Bone marrow smear.
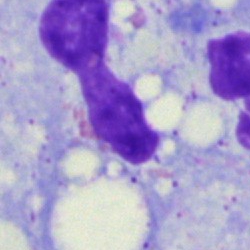
The cell shown is a polymorphonuclear neutrophil.